Bone marrow smear — 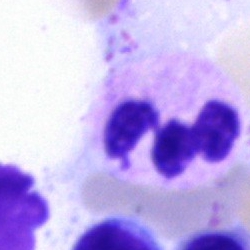Showing a segmented neutrophil.